Bone marrow aspirate smear; 40× oil immersion; 250×250 px: 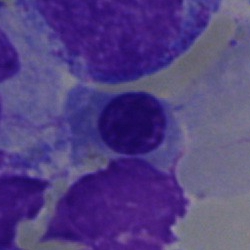
Specimen: bone marrow aspirate smear.
Morphological class: nucleated red blood cell.
Lineage: erythroid.